Bone marrow smear:
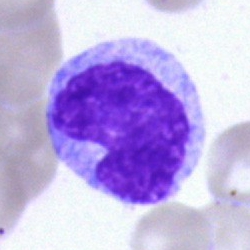Impression — band-form neutrophil.